Bone marrow aspirate smear — 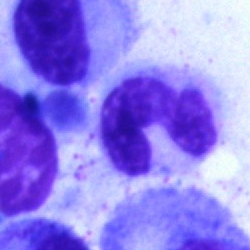Morphology consistent with a stab cell.